Peripheral blood film
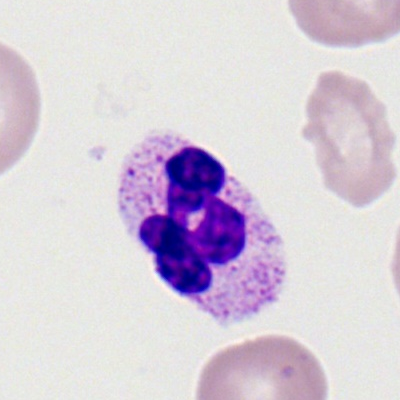

{"cell_type": "segmented neutrophil", "lineage": "myeloid"}